Bone marrow aspirate smear. Cell of interest centered in the field
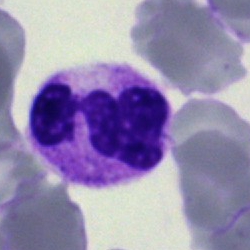
{"cell_type": "segmented neutrophil", "lineage": "myeloid"}